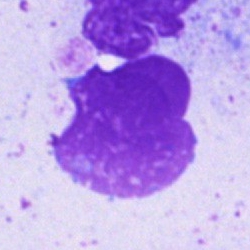

Cell at the center identified as an artifact.